Peripheral blood smear.
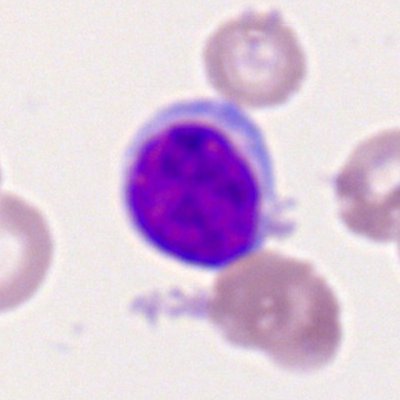

Q: What is the morphological classification of this cell?
A: Lymphocyte.